Bone marrow smear
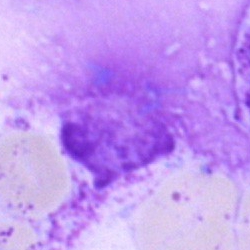 Cell type: artifact.